Brightfield microscopy, 40× oil immersion · bone marrow aspirate smear.
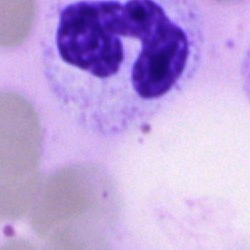Morphology — neutrophil (band).